40× oil immersion; bone marrow aspirate smear.
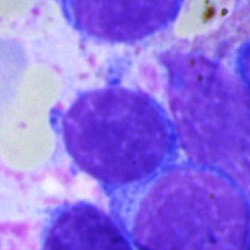
The morphological class is lymphocyte.